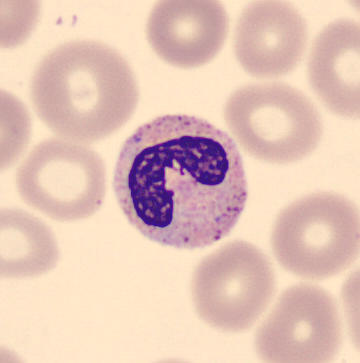Q: What type of cell is this?
A: A band neutrophil.